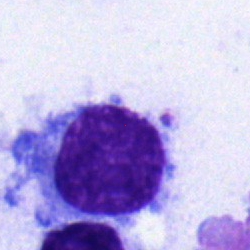

{"cell_type": "lymphocyte", "lineage": "lymphoid"}